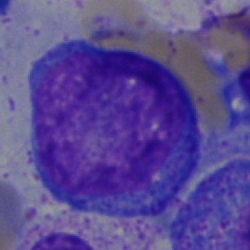Q: What is the morphological classification of this cell?
A: Blast.